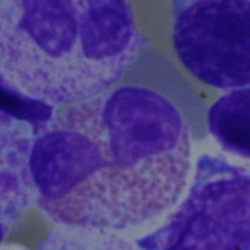Single-cell crop from a bone marrow smear: eosinophil.